Bone marrow aspirate smear. Field centered on one cell: 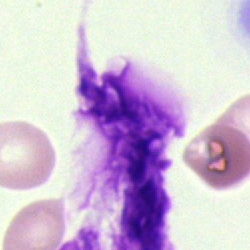

Cell: artefact.